40× objective, oil immersion · bone marrow smear — 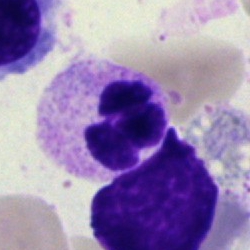 Q: What is shown here?
A: Neutrophil (segmented).